40× objective, oil immersion. Bone marrow smear:
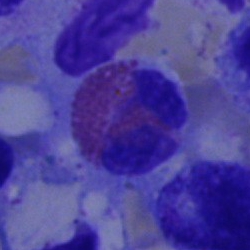{"cell_type": "eosinophilic granulocyte", "lineage": "myeloid"}